Bone marrow smear; 40× objective, oil immersion; image size 250×250:
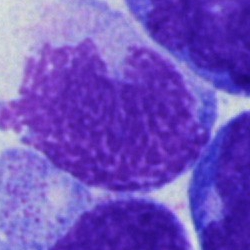Morphology consistent with an artefact.